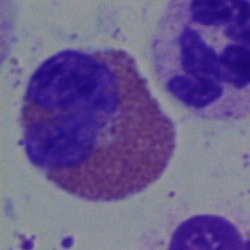

An eosinophil.